Bone marrow smear.
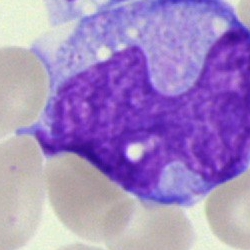

Morphological class: monocyte.